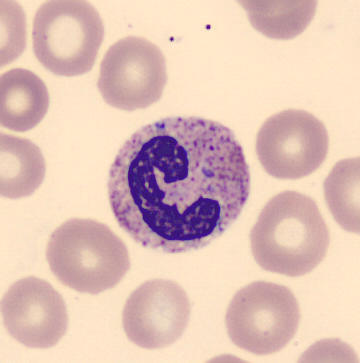

Specimen: peripheral blood smear.
Morphological class: stab cell.